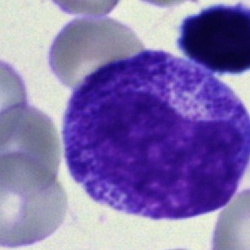

Q: What cell is this?
A: This is a metamyelocyte.